Cropped around one cell; 250 by 250 pixels; bone marrow smear.
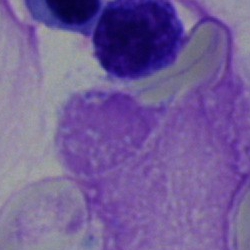
Cell at the center identified as an artefact.